Bone marrow aspirate smear: 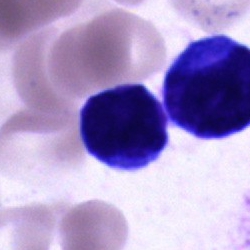
Q: What cell is this?
A: It is an unidentifiable cell.